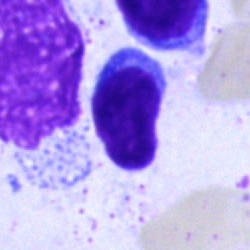

Bone marrow aspirate smear, cell at the center — lymphocyte.